Peripheral blood film
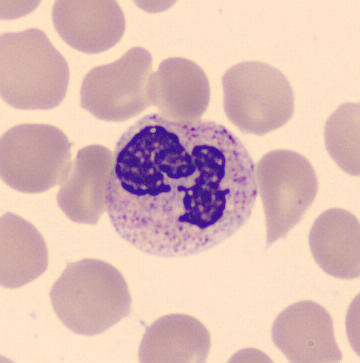Identified as a segmented neutrophil.